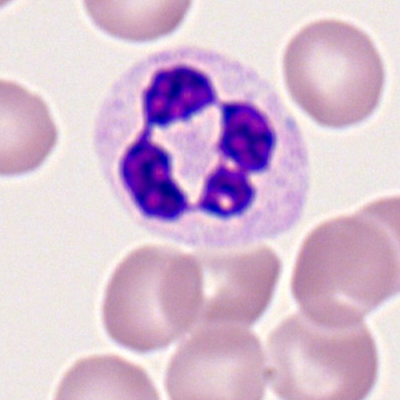Impression → neutrophil (segmented).